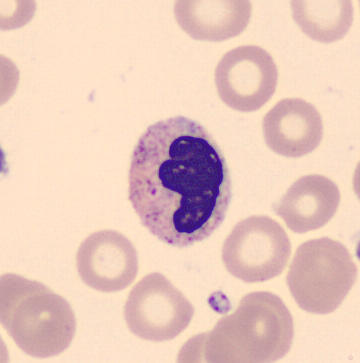 A stab cell.

Peripheral blood smear; field centered on one cell.